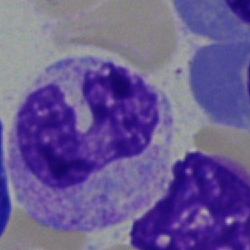

Morphology consistent with a neutrophil (band).